Peripheral blood smear: 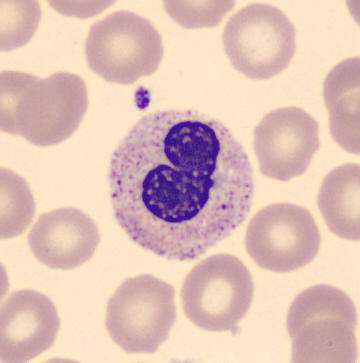 Showing a band-form neutrophil.